Peripheral blood film — 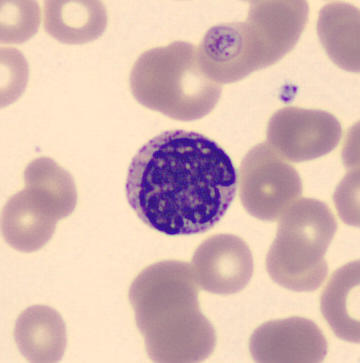 Cell at the center identified as a metamyelocyte.